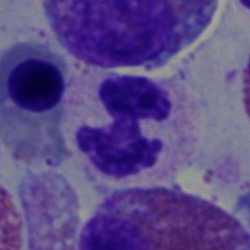A polymorphonuclear neutrophil.